Cropped around one cell. Peripheral blood film.
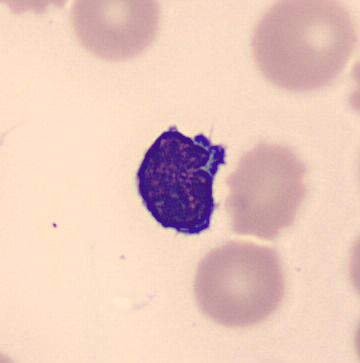
Morphology consistent with a lymphocyte.